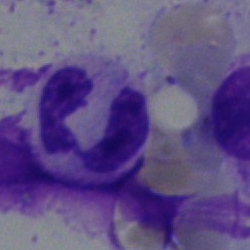Specimen: bone marrow aspirate smear.
Cell type: segmented neutrophil.
Lineage: myeloid.